Field centered on one cell. Bone marrow aspirate smear:
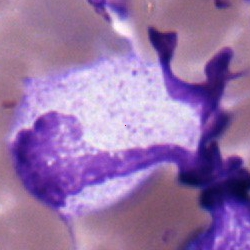
Morphological class: neutrophil (segmented).